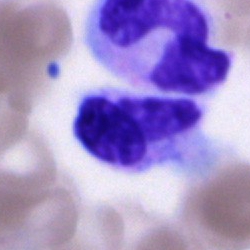

An unidentifiable cell.